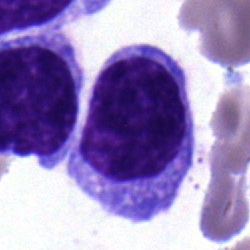Q: Identify the cell.
A: Lymphocyte.